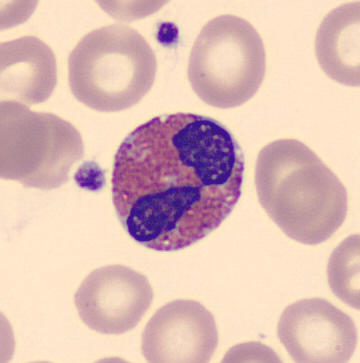Eosinophil.

Image: CellaVision DM96 digital cell image · peripheral blood film.